Bone marrow smear. Brightfield microscopy, 40× oil immersion.
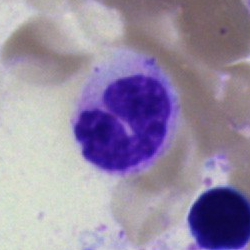 Q: What cell is this?
A: This is a segmented neutrophil.